Bone marrow smear.
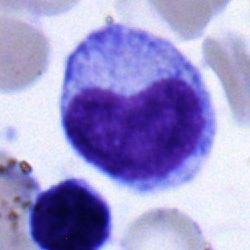
The cell type is metamyelocyte.